Bone marrow aspirate smear:
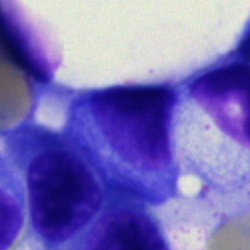 Specimen: bone marrow aspirate smear.
Morphological class: plasma cell.